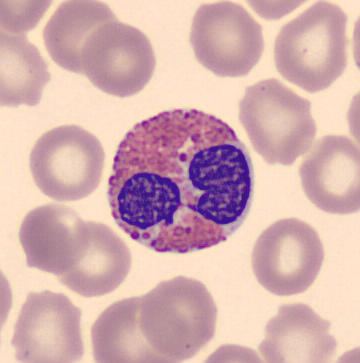
Image: Peripheral blood film; 360×363.

This is an eosinophil.